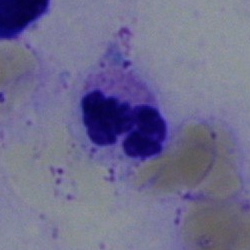
Showing a neutrophil (segmented).